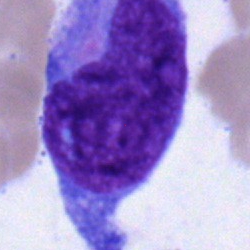Specimen: bone marrow smear.
Cell: blast cell.